Pappenheim-stained · bone marrow smear:
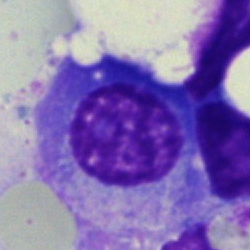
The morphological class is plasma cell.